Bone marrow smear; single-cell crop; 250 by 250 pixels:
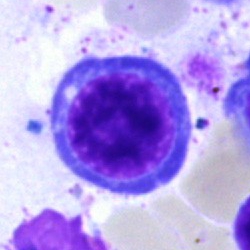
Morphology consistent with a nucleated red blood cell.